Bone marrow smear:
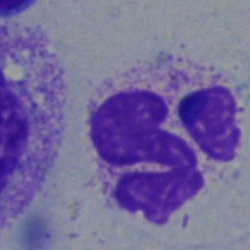Specimen: bone marrow aspirate smear.
Morphological class: segmented neutrophil.